Bone marrow smear
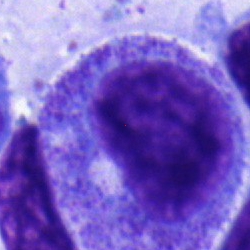
Morphology → progranulocyte.